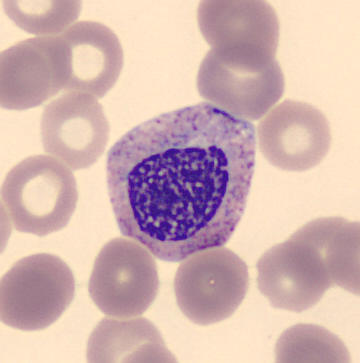 The cell shown is a myelocyte.
Image: Peripheral blood film · MGG-stained.